Bone marrow smear; single-cell crop — 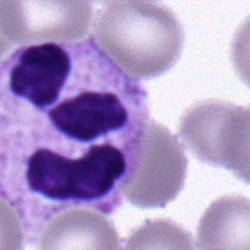

Q: What cell is this?
A: This is a polymorphonuclear neutrophil.